40× objective, oil immersion. May-Grünwald-Giemsa/Pappenheim stain. Bone marrow aspirate smear — 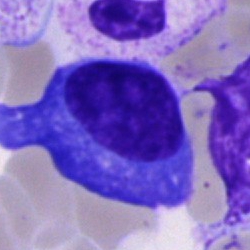

Showing a plasmacyte.